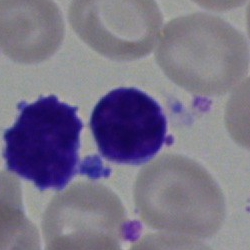

This is a lymphocyte.